Bone marrow aspirate smear — 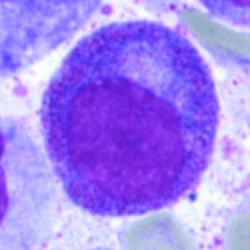Morphology — myelocyte.